Peripheral blood film. Single-cell crop. Romanowsky-stained.
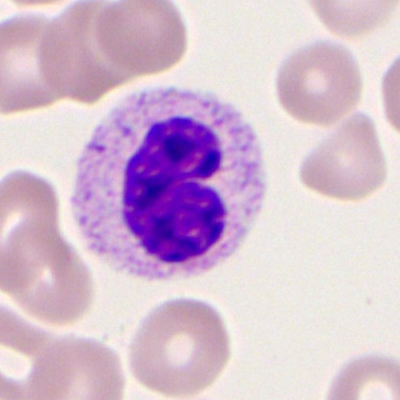

Specimen: peripheral blood film.
Classification: polymorphonuclear neutrophil.